Bone marrow aspirate smear; 250 by 250 pixels; 40× oil immersion.
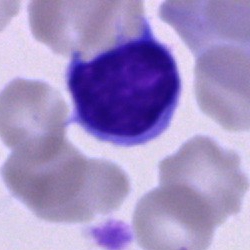Morphology consistent with a lymphocyte.